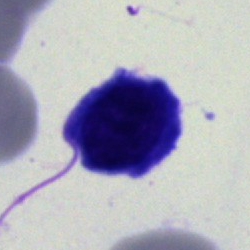

Morphological class = nucleated red cell.